Bone marrow smear: 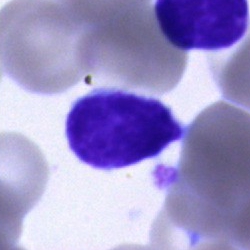{"cell_type": "lymphocyte", "lineage": "lymphoid"}